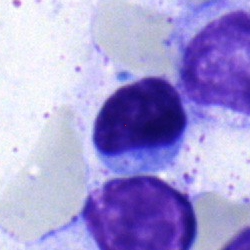The cell type is lymphocyte.